Bone marrow smear.
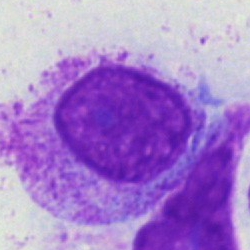 Morphology → myelocyte.